Bone marrow aspirate smear: 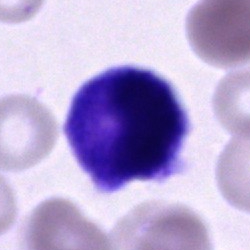 Cell type = unidentifiable cell.